Bone marrow smear: 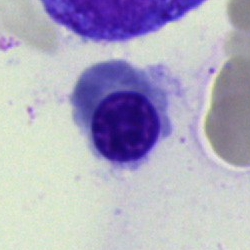Classification — erythroblast.